Bone marrow smear.
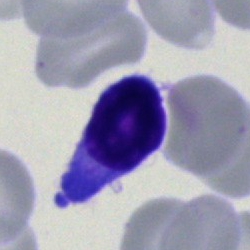 Morphology consistent with a lymphocyte.